Bone marrow smear: 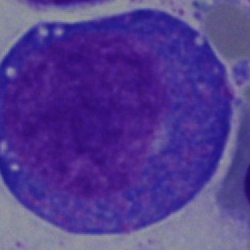 Morphological class — progranulocyte.